Bone marrow aspirate smear; single-cell crop; image size 250×250: 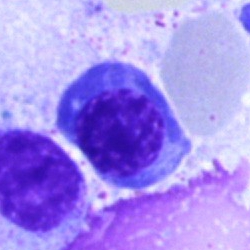 Cell at the center identified as an erythroblast.